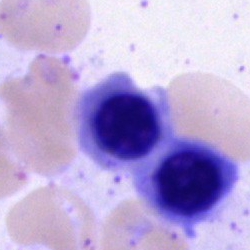
Impression — normoblast.